Bone marrow smear: 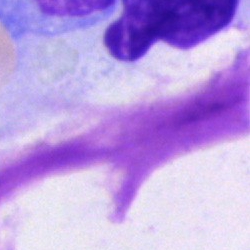An artefact.